Brightfield microscopy, 40× oil immersion · bone marrow aspirate smear.
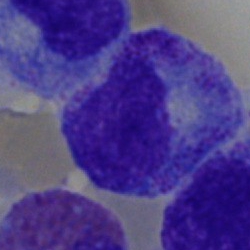

{"cell_type": "progranulocyte", "lineage": "myeloid"}